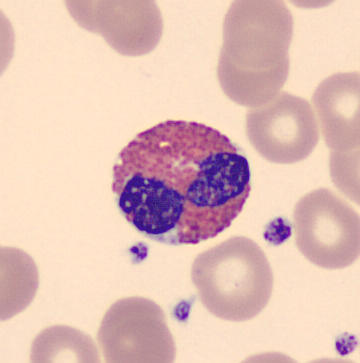

Q: What is this?
A: This is an eosinophilic granulocyte.